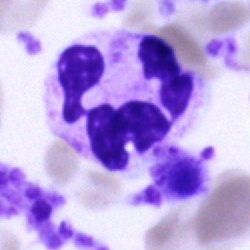 This is a neutrophil (segmented).